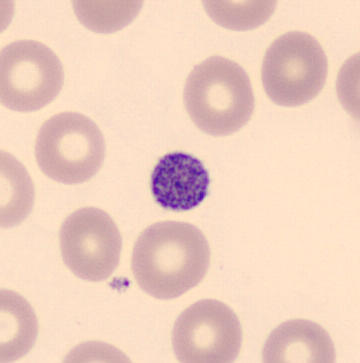

From a peripheral blood smear: a platelet.